Bone marrow aspirate smear — 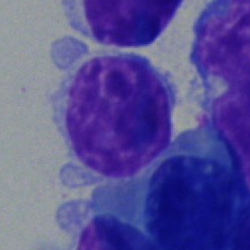

Cell: lymphocyte.